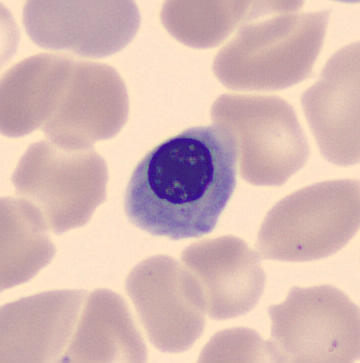 Acquisition: MGG-stained. Cell of interest centered in the field. Peripheral blood film.
Classification = nucleated red cell.